MGG-stained; bone marrow smear.
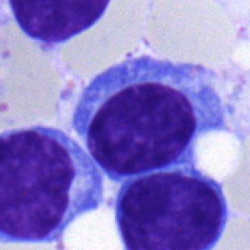
Classification — erythroblast.